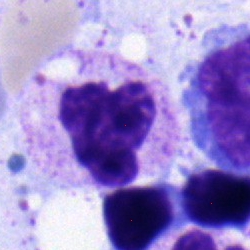
Morphology consistent with a polymorphonuclear neutrophil.